May-Grünwald-Giemsa stain; bone marrow aspirate smear:
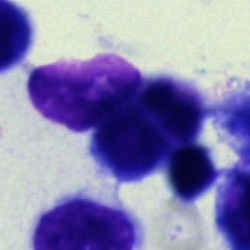

An artifact.